Bone marrow aspirate smear
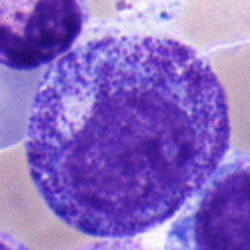

The cell shown is a progranulocyte.